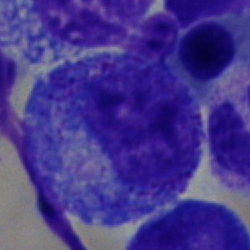
Bone marrow aspirate smear, cell at the center — blast.